40× oil immersion · bone marrow aspirate smear
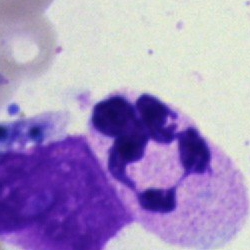

Q: Which cell type is shown here?
A: Neutrophil (segmented).